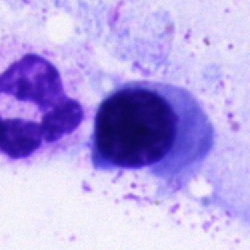 Erythroblast.